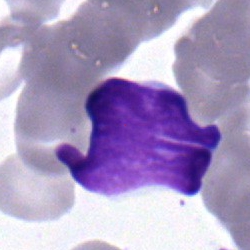
Impression → lymphocyte.